Bone marrow aspirate smear
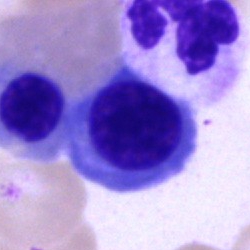
Morphology consistent with a nucleated red cell.